Bone marrow aspirate smear
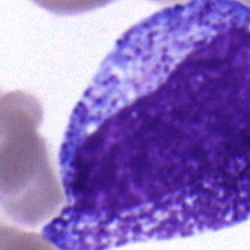

The classification is myelocyte.